Cell of interest centered in the field. 250×250. Bone marrow smear.
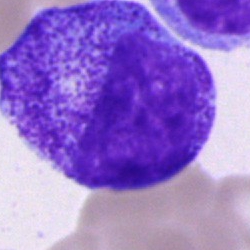
Cell — progranulocyte.